Field centered on one cell. Peripheral blood smear:
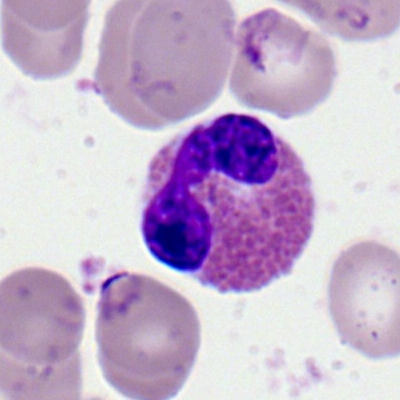 Cell: eosinophilic granulocyte.